Bone marrow smear; 40× objective, oil immersion: 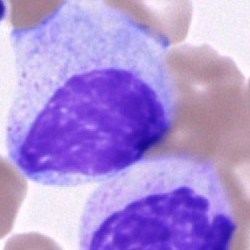 Unidentifiable cell.